Bone marrow smear:
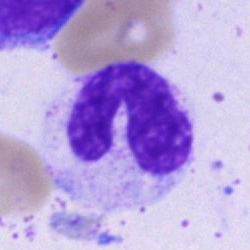
Cell at the center identified as a band-form neutrophil.